Bone marrow smear
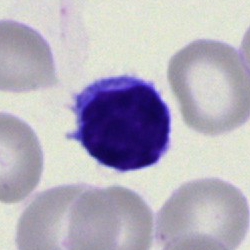 Impression → lymphocyte.